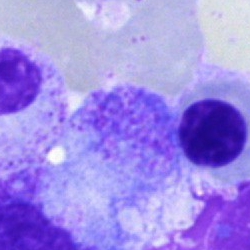

Showing an artifact.